Bone marrow smear: 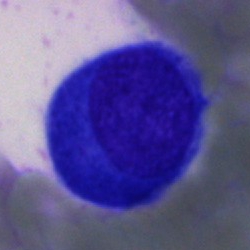A promyelocyte.